Bone marrow aspirate smear:
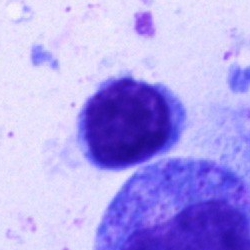
This is a lymphocyte.